250×250 px. Bone marrow aspirate smear:
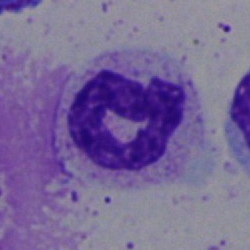
Neutrophil (segmented).